Peripheral blood film. Cropped around one cell — 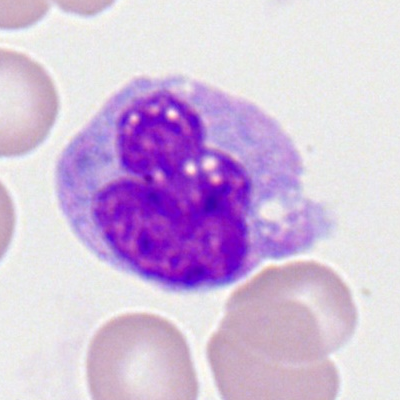Impression — monocyte.